Bone marrow smear
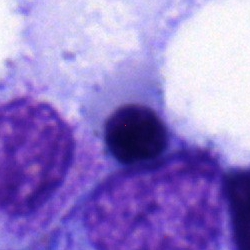

Specimen: bone marrow smear.
Cell: nucleated red blood cell.